Bone marrow aspirate smear; 40× oil immersion; 250×250: 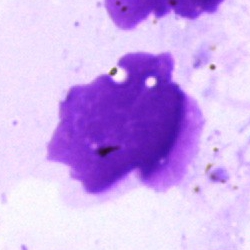

Morphology consistent with an artefact.